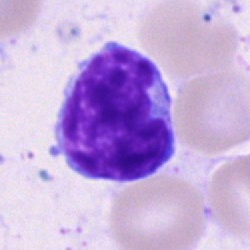Morphological class = lymphocyte.